Bone marrow smear:
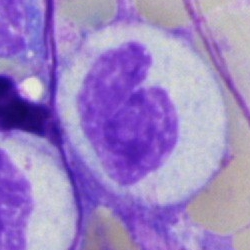Morphology consistent with a neutrophil (segmented).